Bone marrow smear:
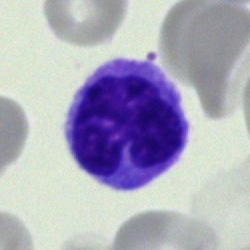

Cell — monocyte.